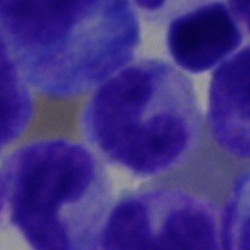
Specimen: bone marrow smear.
Morphological class: band neutrophil.
Lineage: myeloid.